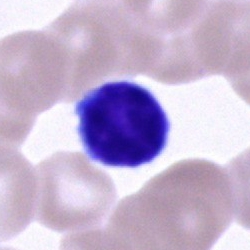
This is a lymphocyte.